Bone marrow smear.
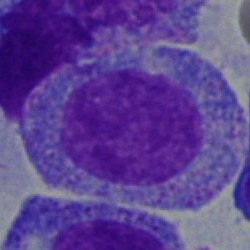This is a progranulocyte.